Bone marrow aspirate smear; image size 250×250.
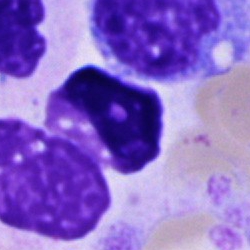Morphology → unidentifiable cell.